Peripheral blood film.
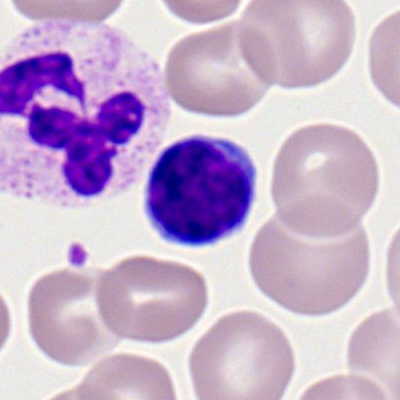

Impression → lymphocyte.